40× oil immersion · bone marrow aspirate smear · 250×250:
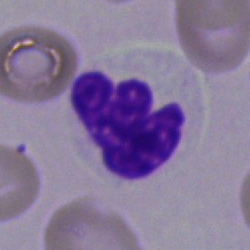
A polymorphonuclear neutrophil.